MGG-stained; bone marrow smear; field centered on one cell:
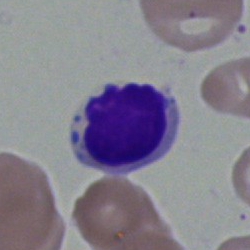

Q: What type of cell is this?
A: It is a lymphocyte.